40× objective, oil immersion; bone marrow aspirate smear; 250×250.
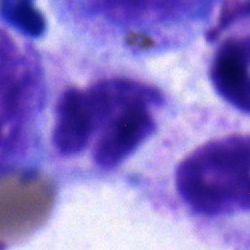Showing a neutrophil (segmented).